Bone marrow smear.
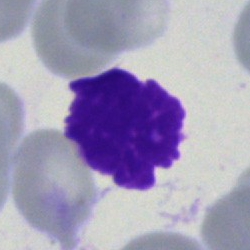 Specimen: bone marrow aspirate smear.
Morphological class: artefact.